Bone marrow smear
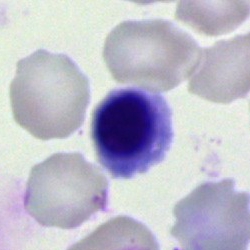 The cell is nucleated red cell.